Bone marrow smear
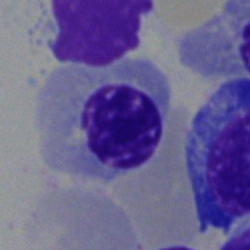Q: What type of cell is this?
A: This is a normoblast.